Image size 250×250; bone marrow aspirate smear; single-cell crop.
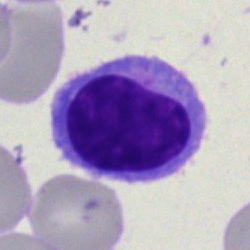 Morphology — lymphocyte.